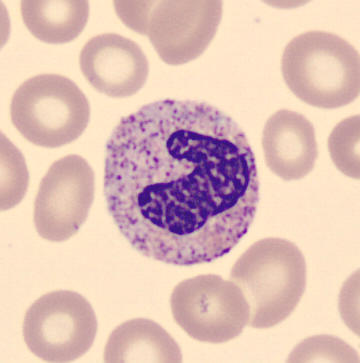
The morphological class is stab cell.

Acquisition: Peripheral blood film.